Bone marrow aspirate smear · Pappenheim-stained · 40× oil immersion.
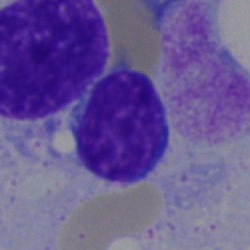

Q: Identify the cell.
A: A lymphocyte.